Cropped around one cell; bone marrow smear
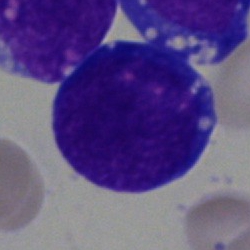
Q: Which cell type is shown here?
A: This is a blast.